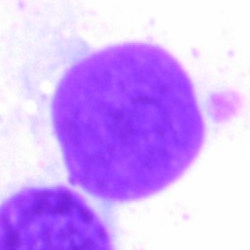
The cell shown is an artefact.